Brightfield microscopy, 40× oil immersion. Bone marrow aspirate smear. MGG-stained
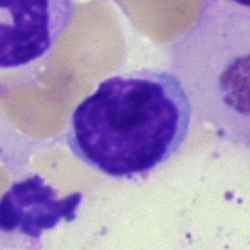Showing a lymphocyte.